40× objective, oil immersion; bone marrow smear; MGG-stained:
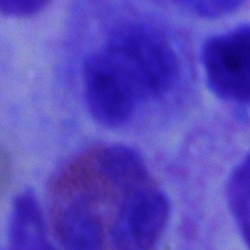{"cell_type": "eosinophilic granulocyte"}